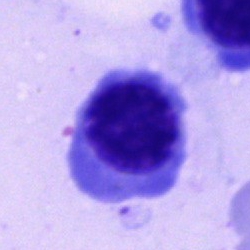
Cell type = nucleated red cell.